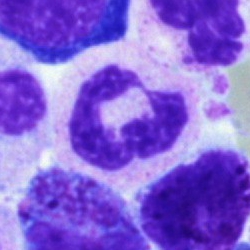
Q: What is the morphological classification of this cell?
A: A segmented neutrophil.